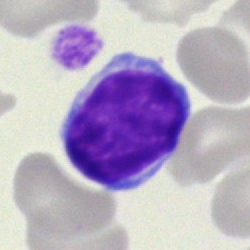
Morphological class: lymphocyte.